Bone marrow smear. 40× objective, oil immersion — 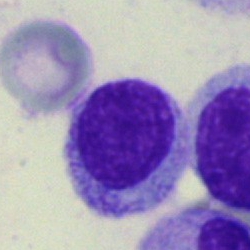 Classification = lymphocyte.